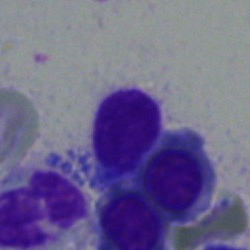Morphology — lymphocyte.